Image size 250×250. Brightfield microscopy, 40× oil immersion. Bone marrow smear.
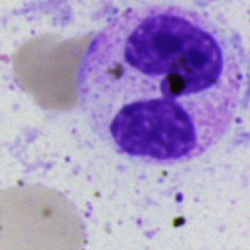

Cell: neutrophil (segmented).